Bone marrow aspirate smear
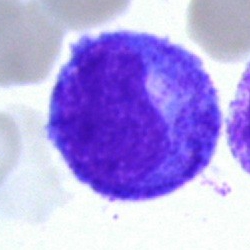
Cell type: progranulocyte.